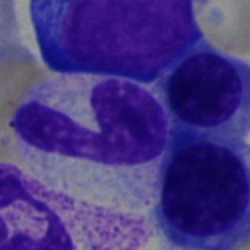 Cell — stab cell.